Bone marrow aspirate smear:
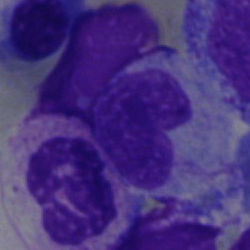 Polymorphonuclear neutrophil.